Bone marrow aspirate smear:
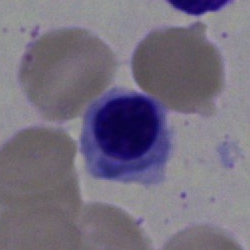 The morphological class is nucleated red blood cell.